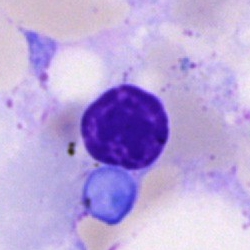
Q: What is shown here?
A: This is a nucleated red blood cell.